Bone marrow aspirate smear.
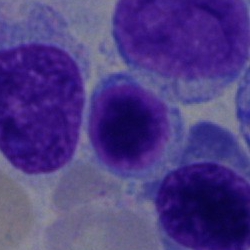

The cell shown is a lymphocyte.